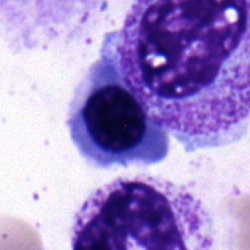 Classification: erythroblast.